40× objective, oil immersion; bone marrow aspirate smear.
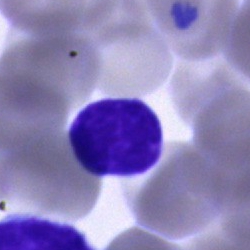
Q: Identify the cell.
A: A lymphocyte.